Bone marrow aspirate smear.
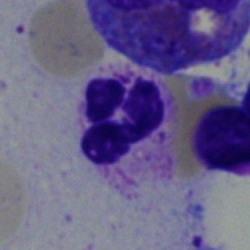

Morphology consistent with a neutrophil (segmented).